Bone marrow smear: 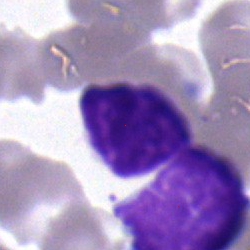

A lymphocyte.